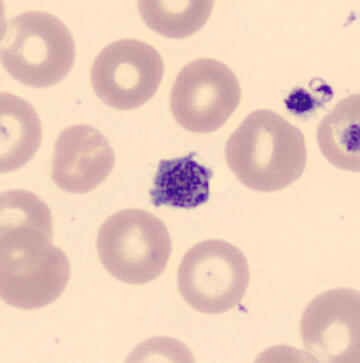

Morphology consistent with a platelet (thrombocyte).

Image: MGG stain; peripheral blood film.